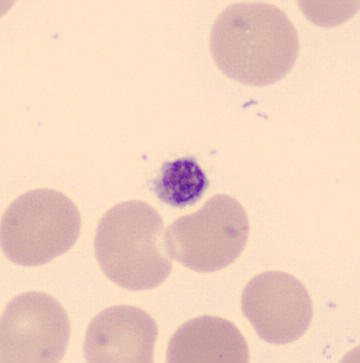
This is a platelet (thrombocyte).

CellaVision DM96 digital cell image; peripheral blood smear.